Peripheral blood film · Romanowsky-stained: 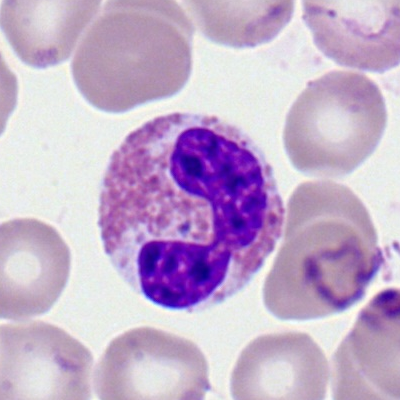
Eosinophil.